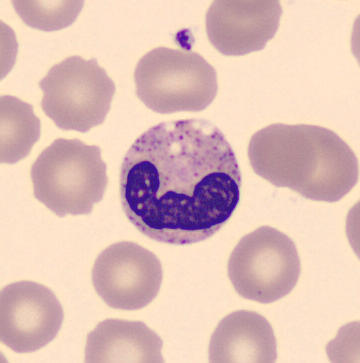Peripheral blood film. 360×363. Cropped around one cell. The cell shown is a band-form neutrophil.